40× oil immersion. Bone marrow smear: 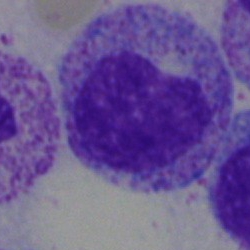
Classification — myelocyte.